Bone marrow aspirate smear — 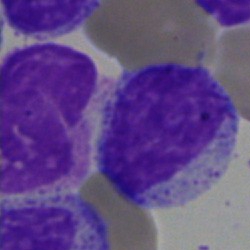Classification: myelocyte.